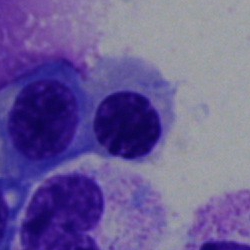
{"cell_type": "normoblast"}